Brightfield, 40× oil-immersion objective. Image size 250×250. Bone marrow smear:
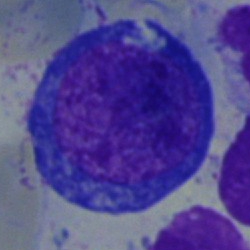

Q: What type of cell is this?
A: This is a proerythroblast.